Bone marrow smear; 40× objective, oil immersion
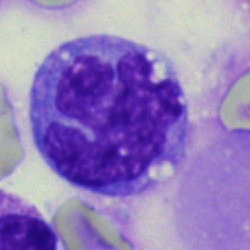The cell shown is a monocyte.